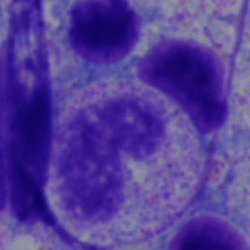 The cell is neutrophil (band).